Bone marrow smear
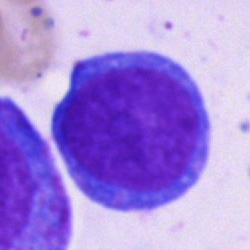

A blast cell.